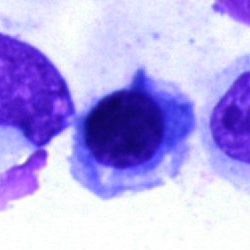A nucleated red cell.